Cell of interest centered in the field; bone marrow smear: 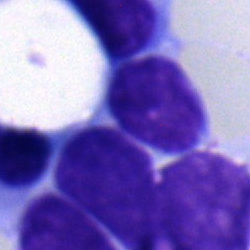

Cell type = lymphocyte.